Bone marrow aspirate smear — 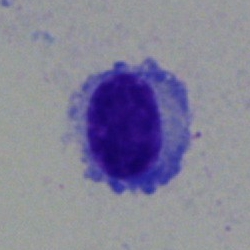
Cell at the center identified as a plasmacyte.